Bone marrow smear:
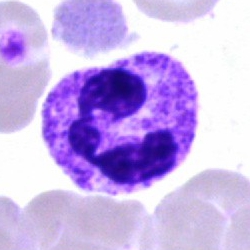
Cell type = neutrophil (segmented).